Bone marrow smear. MGG-stained. Brightfield microscopy, 40× oil immersion.
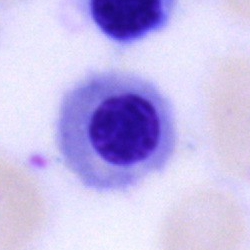 Classification — erythroblast.